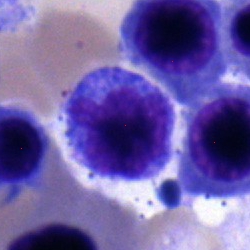

Specimen: bone marrow smear.
Cell: monocyte.
Lineage: myeloid.